Image size 250×250. Single-cell crop. Bone marrow smear:
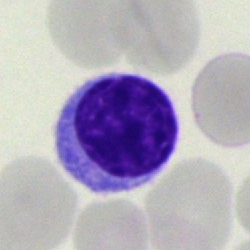 Morphology → lymphocyte.